Bone marrow smear.
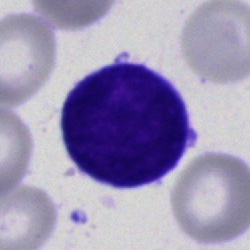Morphology — blast cell.